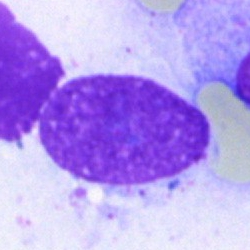

Classification: artifact.